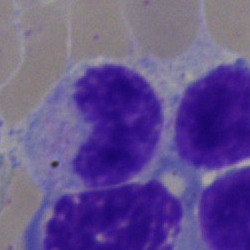

Cell: band neutrophil.